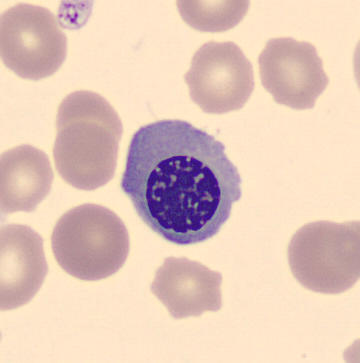 Peripheral blood smear; 360×363 px; field centered on one cell.
Q: What is the morphological classification of this cell?
A: This is a normoblast.